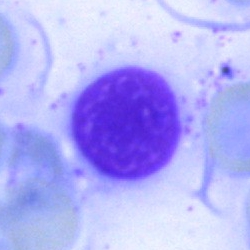 Specimen: bone marrow smear.
Morphological class: unidentifiable cell.